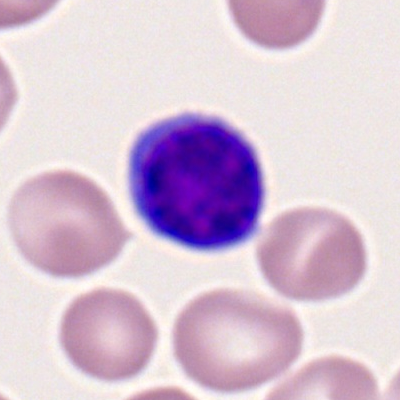 Impression — typical lymphocyte.